Bone marrow smear
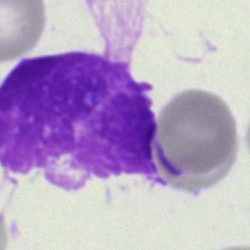 The cell shown is an artifact.